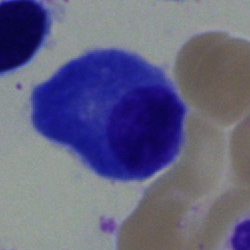
A plasma cell.